Bone marrow smear: 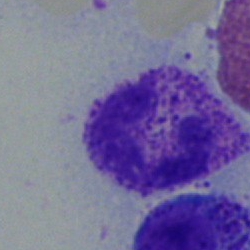

Specimen: bone marrow aspirate smear.
Cell type: band neutrophil.
Lineage: myeloid.